Bone marrow aspirate smear — 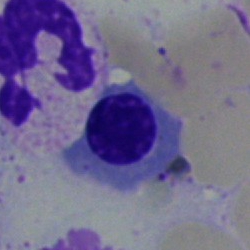
This is a nucleated red blood cell.